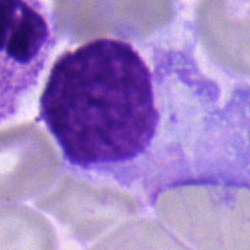

Morphology consistent with a plasma cell.